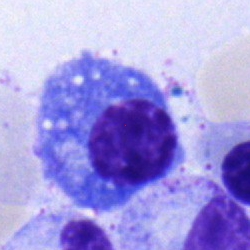
{"cell_type": "plasmacyte", "lineage": "lymphoid"}